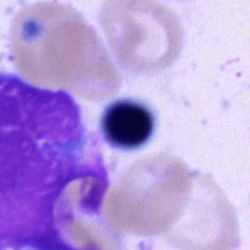Nucleated red blood cell.